Image size 250×250; 40× objective, oil immersion; bone marrow smear: 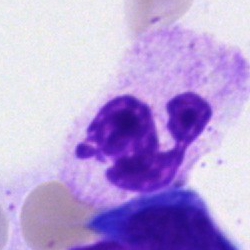 Impression — polymorphonuclear neutrophil.